MGG-stained. Cropped around one cell. Bone marrow aspirate smear — 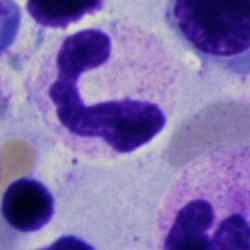Q: Which cell type is shown here?
A: Neutrophil (segmented).